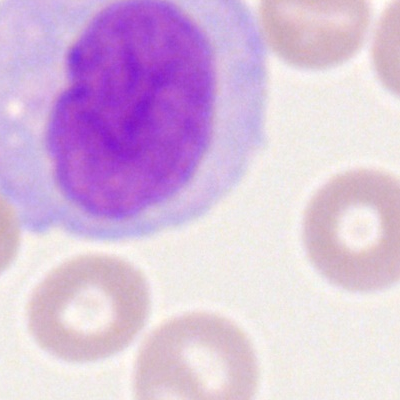
The classification is monocyte.